Peripheral blood smear.
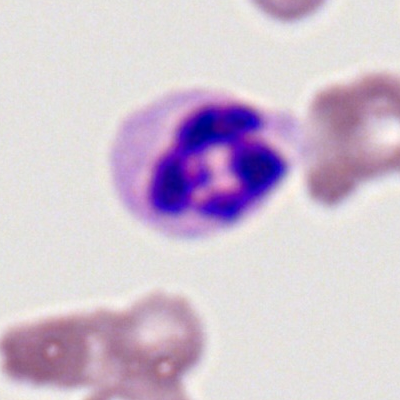

A segmented neutrophil.